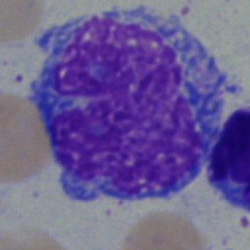A blast on a bone marrow smear.